Bone marrow smear.
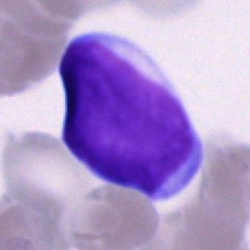A blast.